Bone marrow smear. 250×250:
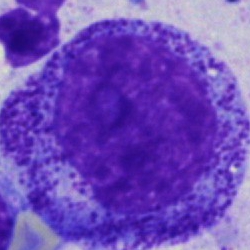

Impression — progranulocyte.